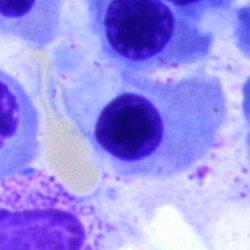

This is a nucleated red blood cell.